Brightfield microscopy, 40× oil immersion · bone marrow aspirate smear · Pappenheim-stained: 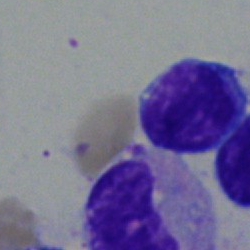Specimen: bone marrow smear.
Classification: lymphocyte.